40× oil immersion. Bone marrow aspirate smear:
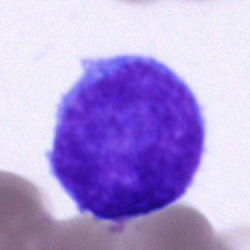

{"cell_type": "blast"}